Bone marrow smear; MGG-stained:
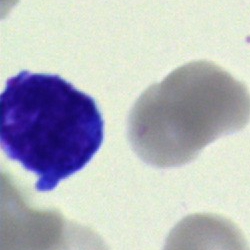Cell: unidentifiable cell.